Image size 250×250. Bone marrow aspirate smear: 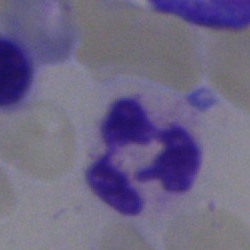
Showing a segmented neutrophil.